Cell of interest centered in the field · brightfield, 40× oil-immersion objective · bone marrow aspirate smear
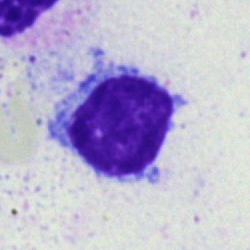

Morphology — lymphocyte.